Bone marrow aspirate smear. 250×250 px: 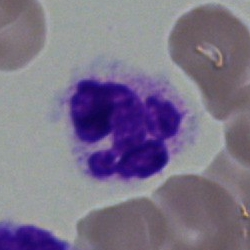

Specimen: bone marrow aspirate smear.
Classification: polymorphonuclear neutrophil.
Lineage: myeloid.